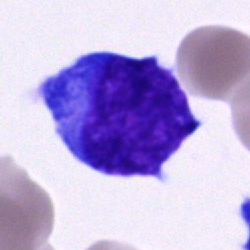
Cell type — blast.